Brightfield, 40× oil-immersion objective. MGG-stained. Bone marrow aspirate smear — 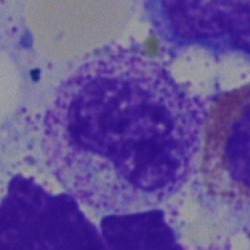Cell at the center identified as a metamyelocyte.